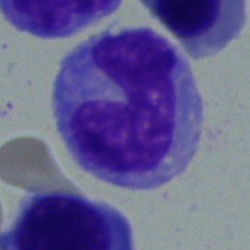

Q: What type of cell is this?
A: This is a monocyte.